Bone marrow aspirate smear:
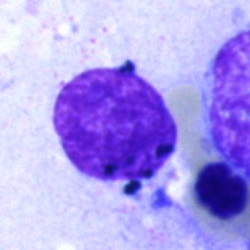 An artefact.